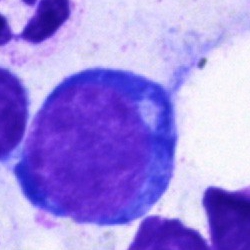
Cell type — pronormoblast.